Bone marrow smear
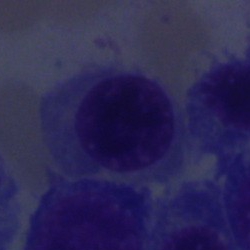 Morphology → nucleated red blood cell.